Image size 250×250; bone marrow aspirate smear
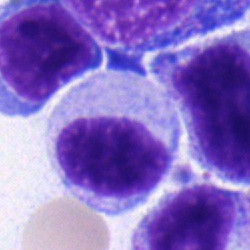 Morphology consistent with a myelocyte.